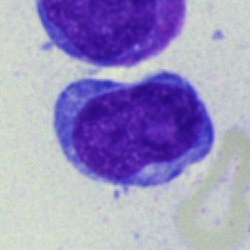Q: Which cell type is shown here?
A: This is a blast.